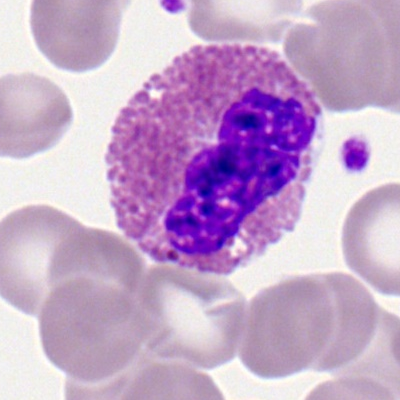An eosinophilic granulocyte.